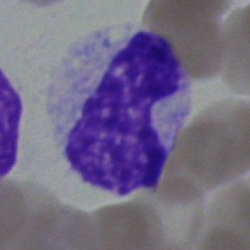

Q: What is the morphological classification of this cell?
A: It is a band-form neutrophil.